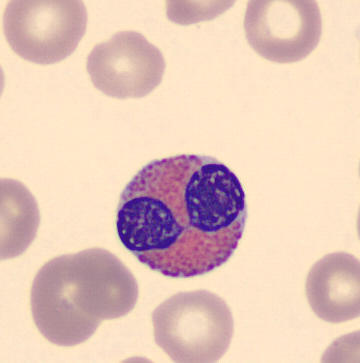Image: 360×363; peripheral blood smear; single-cell crop. This is an eosinophilic granulocyte.